Bone marrow aspirate smear. Brightfield microscopy, 40× oil immersion. Field centered on one cell.
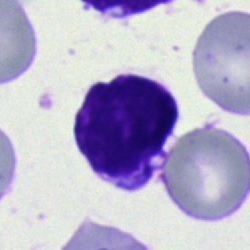

Specimen: bone marrow aspirate smear.
Morphological class: artifact.